Bone marrow aspirate smear: 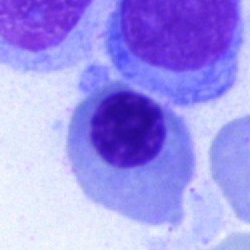
An erythroblast.